Peripheral blood film.
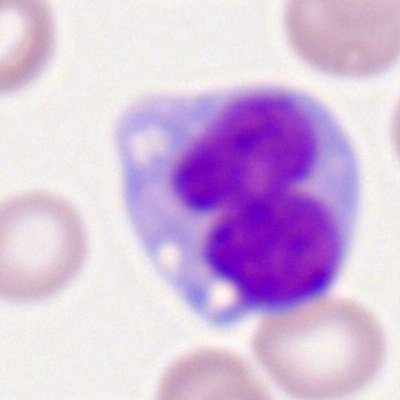 Classification = monocyte.